Brightfield microscopy, 40× oil immersion. MGG-stained. Bone marrow smear:
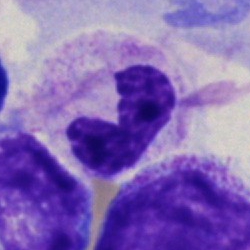 The cell shown is a band neutrophil.